Bone marrow smear. May-Grünwald-Giemsa stain
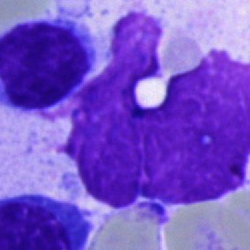
The cell type is artefact.